Bone marrow smear
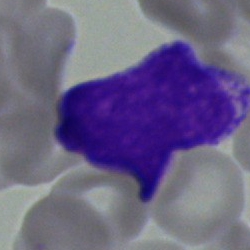
Showing a myelocyte.